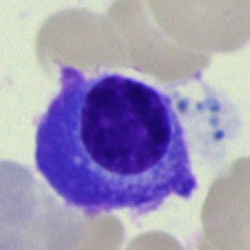

Cell type — plasma cell.